Bone marrow smear — 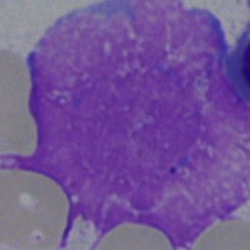Q: What is shown here?
A: Artifact.